250×250 px; bone marrow smear; May-Grünwald-Giemsa/Pappenheim stain — 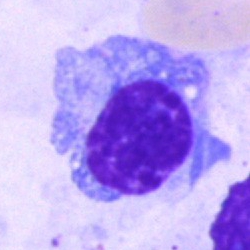

Cell type: plasma cell.